Bone marrow aspirate smear; May-Grünwald-Giemsa/Pappenheim stain; cropped around one cell: 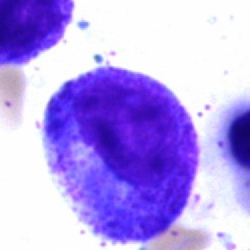 Q: Identify the cell.
A: It is a progranulocyte.